Bone marrow aspirate smear; brightfield microscopy, 40× oil immersion: 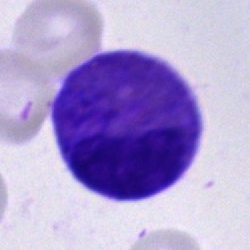

The cell shown is an eosinophilic granulocyte.